Bone marrow aspirate smear. May-Grünwald-Giemsa/Pappenheim stain. 250×250 px:
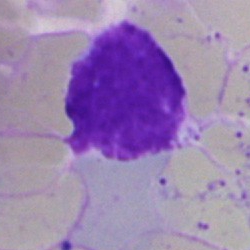Q: What is shown here?
A: This is an artifact.